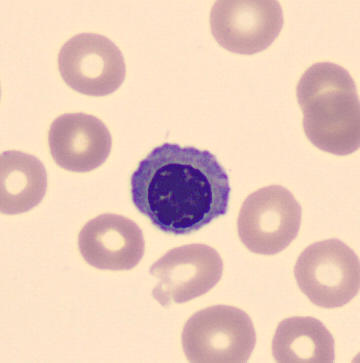Single-cell crop from a peripheral blood smear: nucleated red cell.